Bone marrow smear · 250×250 — 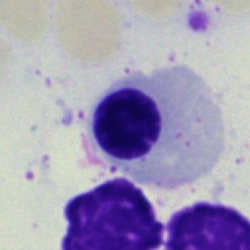
Showing a nucleated red cell.